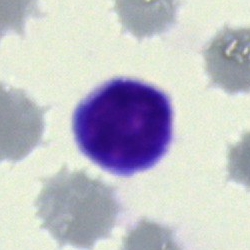Classification = lymphocyte.